Bone marrow smear. Image size 250×250: 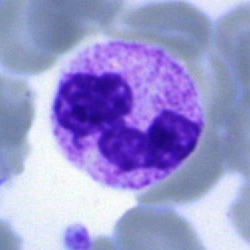
Q: Which cell type is shown here?
A: Segmented neutrophil.